Bone marrow aspirate smear: 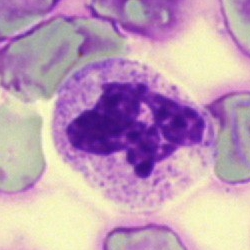 Specimen: bone marrow smear.
Morphological class: polymorphonuclear neutrophil.